Bone marrow smear; single-cell crop.
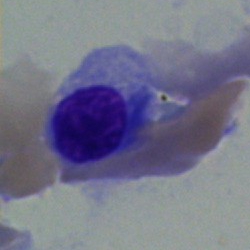
{"cell_type": "normoblast"}